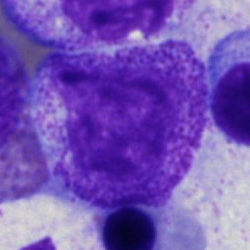

This is a progranulocyte.